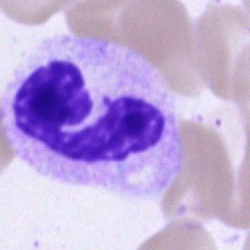

Q: Which cell type is shown here?
A: A polymorphonuclear neutrophil.